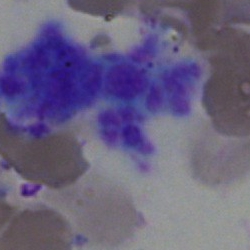

Showing an artefact.